Bone marrow aspirate smear: 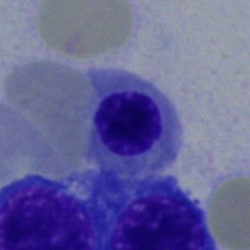 A nucleated red blood cell.